Bone marrow aspirate smear:
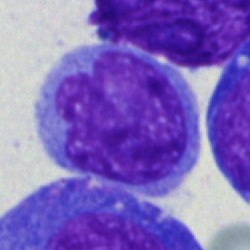

The classification is monocyte.